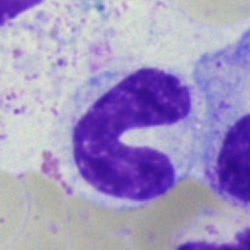A band-form neutrophil on a bone marrow smear.